Romanowsky-type stain. Peripheral blood film
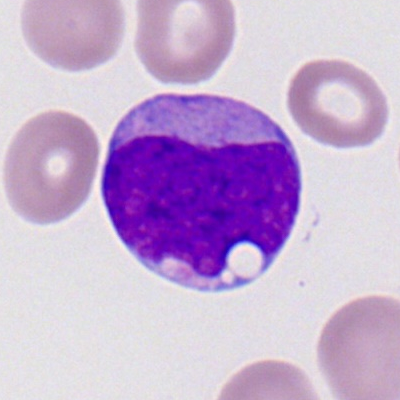
Myeloblast.